Bone marrow smear — 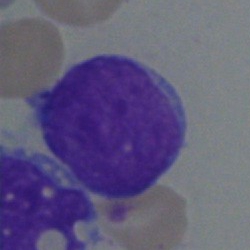 Cell — blast cell.